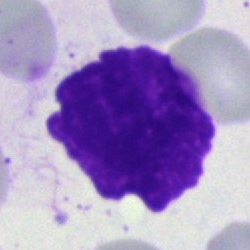
Specimen: bone marrow smear.
Classification: artifact.